Bone marrow aspirate smear — 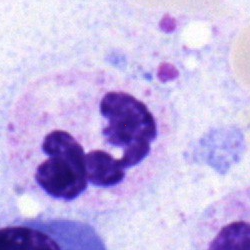Specimen: bone marrow smear.
Classification: segmented neutrophil.
Lineage: myeloid.